Bone marrow aspirate smear. 250×250 px: 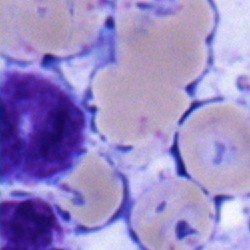A monocyte.